Bone marrow smear: 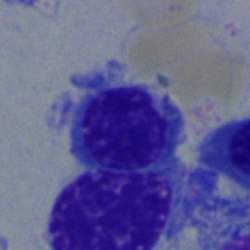
An erythroblast.